400 by 400 pixels; peripheral blood smear
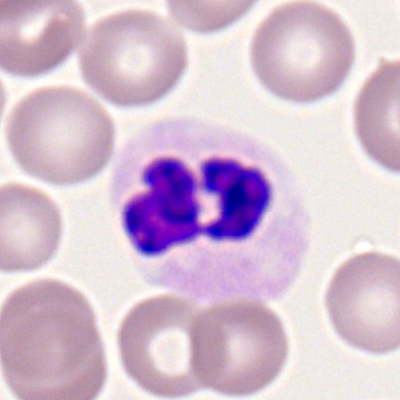

The cell is neutrophil (segmented).